Bone marrow smear — 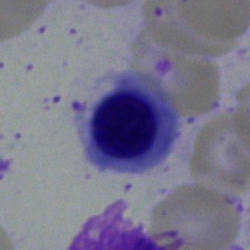Classification = nucleated red blood cell.